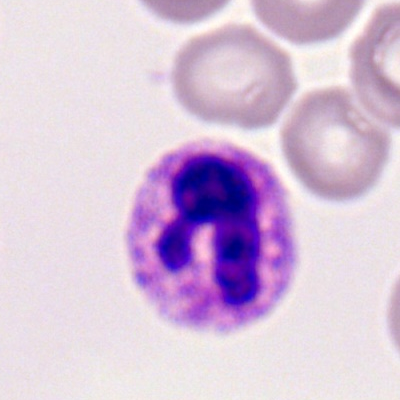
Q: Identify the cell.
A: Neutrophil (segmented).